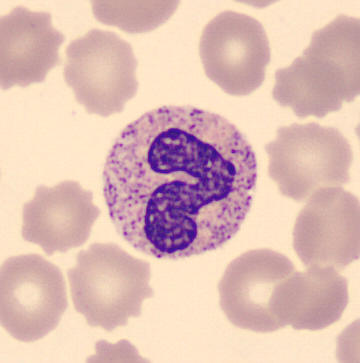Single-cell crop · peripheral blood film.
The cell shown is a band neutrophil.